Peripheral blood smear.
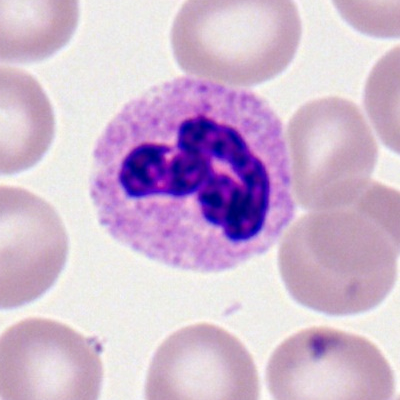
Cell = neutrophil (segmented).